Field centered on one cell. Bone marrow aspirate smear: 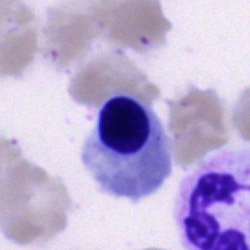
Q: Which cell type is shown here?
A: Erythroblast.